Bone marrow smear · cell of interest centered in the field:
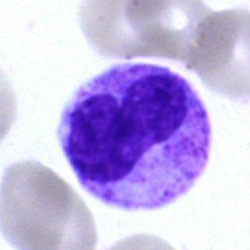 A metamyelocyte.